Bone marrow aspirate smear: 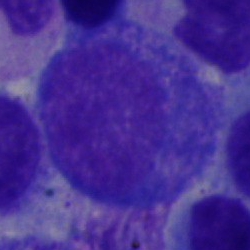 Classification — progranulocyte.